Bone marrow aspirate smear
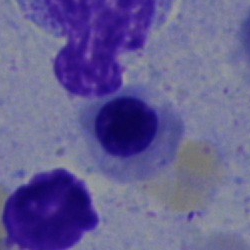
Erythroblast.